Bone marrow aspirate smear: 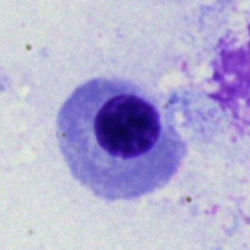

Classification — nucleated red blood cell.